Bone marrow smear.
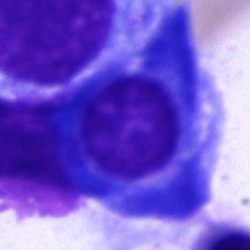Q: What is the morphological classification of this cell?
A: A plasma cell.